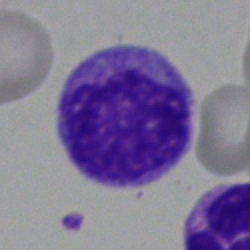

Bone marrow smear showing an unidentifiable cell.